100× oil immersion, 14.14 px/µm · peripheral blood film:
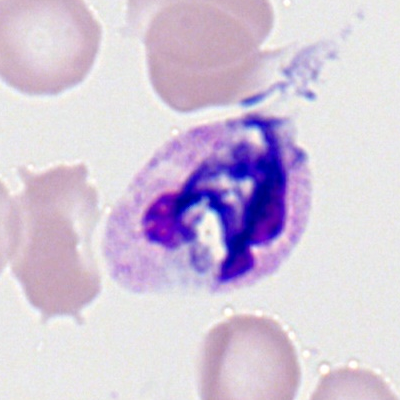 Impression — segmented neutrophil.